Pappenheim-stained · bone marrow smear · 250×250.
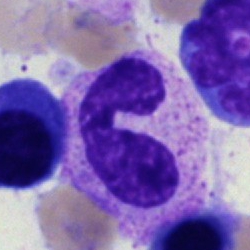Classification — neutrophil (segmented).